Bone marrow smear. Image size 250×250:
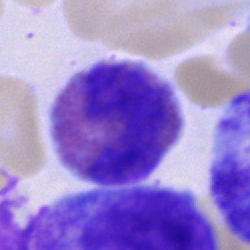Classification — eosinophil.